Bone marrow smear: 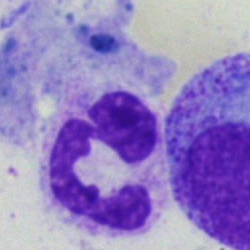 The cell shown is a neutrophil (segmented).